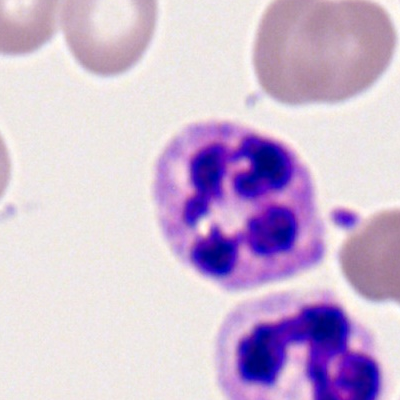

Specimen: peripheral blood film.
Cell type: polymorphonuclear neutrophil.